Bone marrow smear:
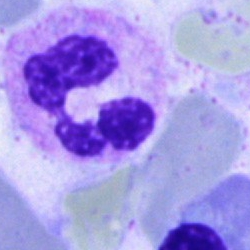

Cell type = segmented neutrophil.